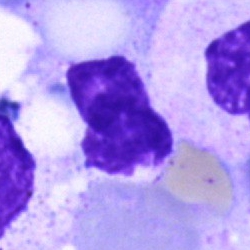
Specimen: bone marrow smear.
Cell type: artifact.